May-Grünwald-Giemsa stain · bone marrow smear: 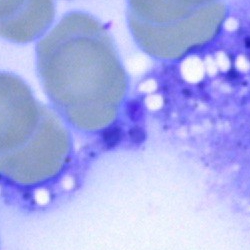Morphology → artifact.